Bone marrow smear:
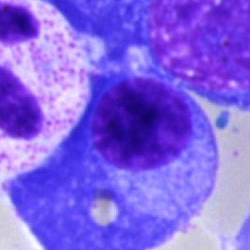
Q: What type of cell is this?
A: This is a plasma cell.